Bone marrow smear
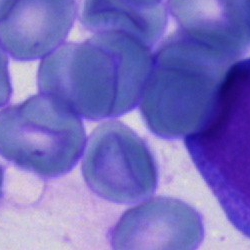Classification — other cell type.